Peripheral blood smear.
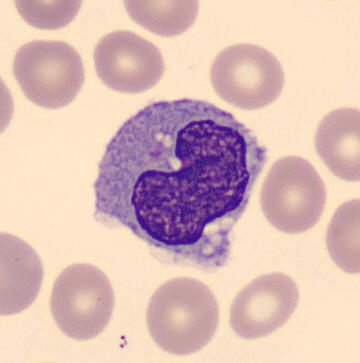Q: What is this?
A: A monocyte.